Bone marrow smear
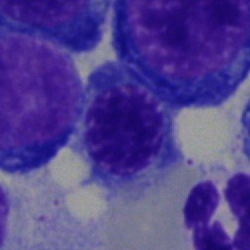 Cell: nucleated red cell.